Bone marrow smear:
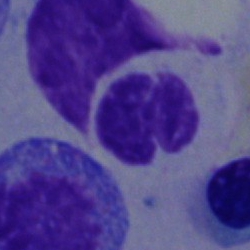
Showing a segmented neutrophil.